250×250 · brightfield microscopy, 40× oil immersion · bone marrow aspirate smear — 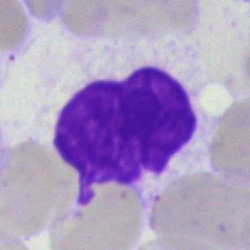

Morphology consistent with an artifact.